Brightfield microscopy, 40× oil immersion. Bone marrow smear: 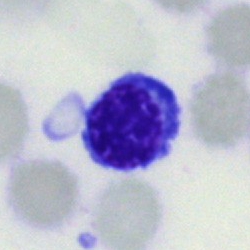 Cell at the center identified as an erythroblast.